Bone marrow aspirate smear.
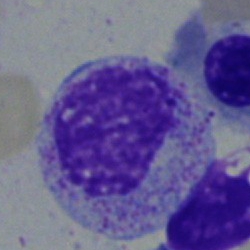

Impression → myelocyte.